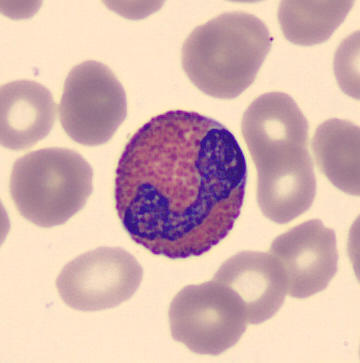
Specimen: peripheral blood smear.
Morphological class: eosinophil.